Bone marrow smear; 250×250 px; 40× objective, oil immersion:
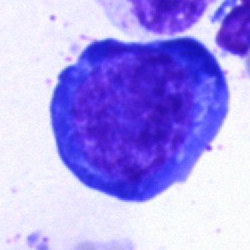
Cell — normoblast.